Bone marrow smear:
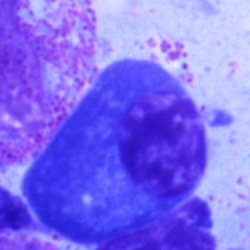Specimen: bone marrow aspirate smear.
Cell type: plasmacyte.
Lineage: lymphoid.